Bone marrow smear · cell of interest centered in the field — 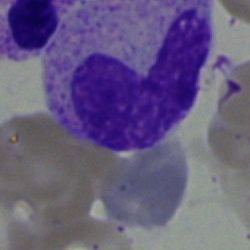 Cell at the center identified as a metamyelocyte.